Bone marrow smear; cell of interest centered in the field; May-Grünwald-Giemsa/Pappenheim stain: 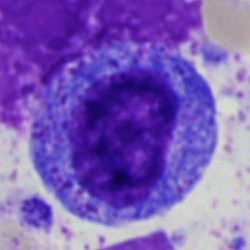

Showing a progranulocyte.